Bone marrow aspirate smear. May-Grünwald-Giemsa/Pappenheim stain. 40× objective, oil immersion: 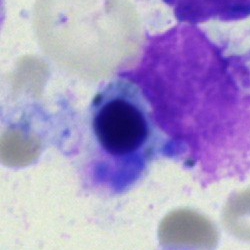
The cell is nucleated red cell.